40× objective, oil immersion · bone marrow aspirate smear · cropped around one cell:
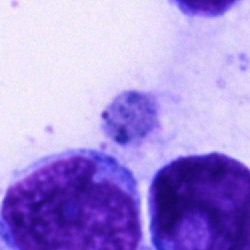Unidentifiable cell.